Bone marrow aspirate smear:
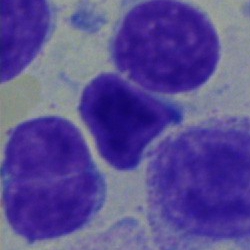
Q: Which cell type is shown here?
A: Lymphocyte.